Bone marrow smear; single-cell crop.
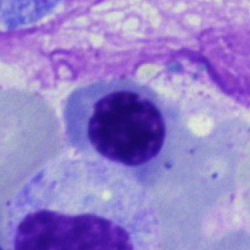Classification: nucleated red cell.